Bone marrow aspirate smear — 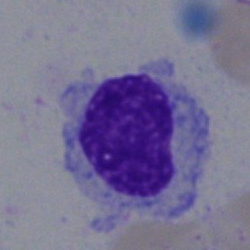Q: What cell is this?
A: This is a metamyelocyte.